Cell of interest centered in the field. May-Grünwald-Giemsa stain. Bone marrow aspirate smear — 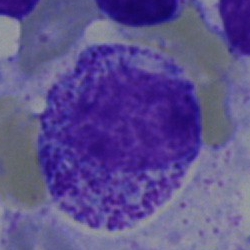 Impression — promyelocyte.